Romanowsky-type stain · peripheral blood film: 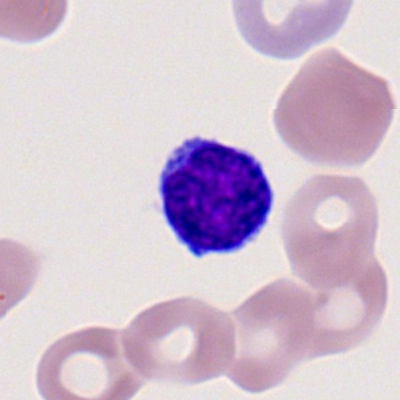
Morphology → typical lymphocyte.